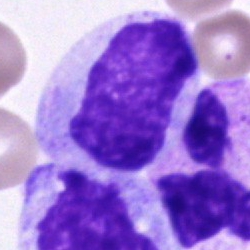Unidentifiable cell.